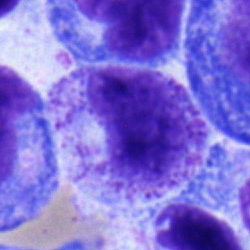

This is a myelocyte.